Bone marrow aspirate smear. 40× oil immersion — 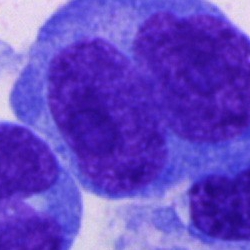Plasmacyte.